Bone marrow smear
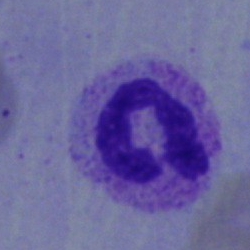 Cell — segmented neutrophil.